Bone marrow aspirate smear; 250 by 250 pixels — 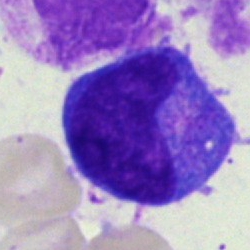 Classification = promyelocyte.